400×400 · peripheral blood film.
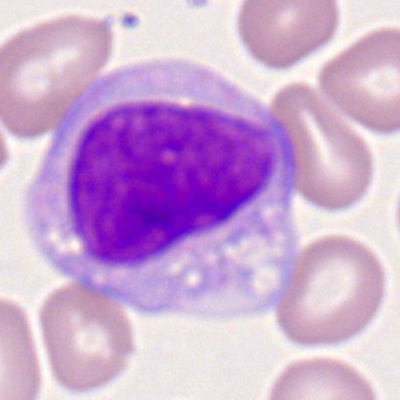

The cell is monocyte.